Bone marrow smear. Single-cell crop — 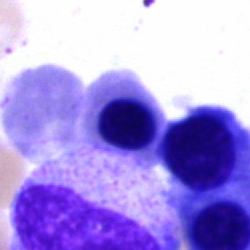
Morphological class: erythroblast.